Bone marrow aspirate smear: 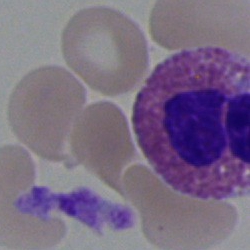
Cell type — eosinophil.